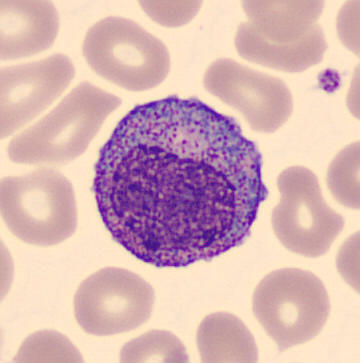 Image: Peripheral blood smear. A promyelocyte.